Bone marrow aspirate smear.
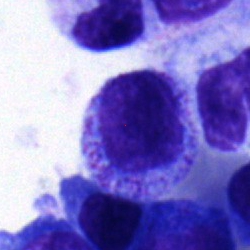
Showing a myelocyte.